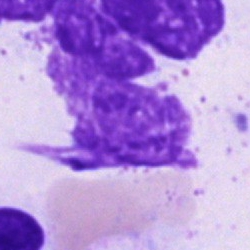 Morphological class = artifact.